Bone marrow smear; brightfield microscopy, 40× oil immersion — 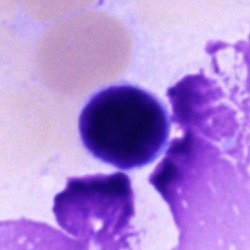 Specimen: bone marrow aspirate smear.
Morphological class: lymphocyte.